Peripheral blood smear — 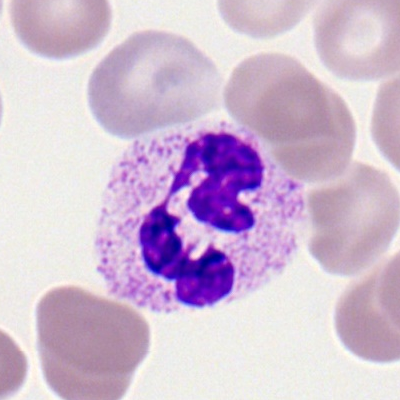 Morphology → segmented neutrophil.